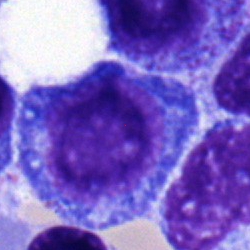

Nucleated red cell.